Bone marrow aspirate smear · brightfield, 40× oil-immersion objective.
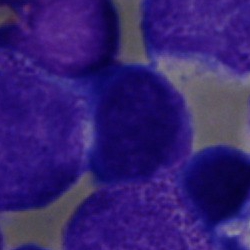 Q: What cell is this?
A: This is a blast.